Bone marrow aspirate smear. Brightfield microscopy, 40× oil immersion
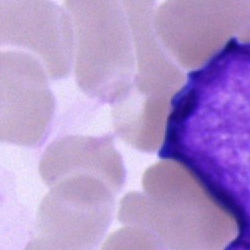 An artifact.